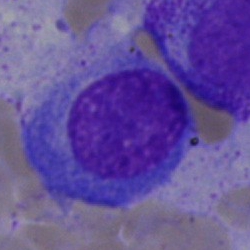
This is a plasmacyte.